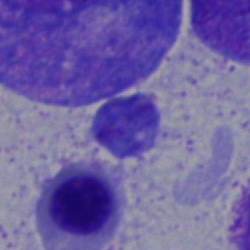 Single-cell crop from a bone marrow smear: normoblast.